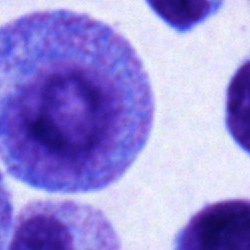Specimen: bone marrow smear.
Cell: progranulocyte.